Bone marrow smear
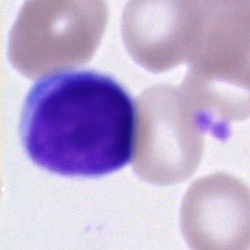

Lymphocyte.